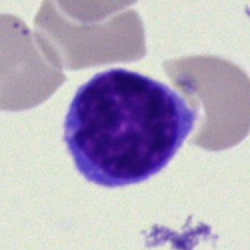

Showing a lymphocyte.